Bone marrow aspirate smear. 40× objective, oil immersion: 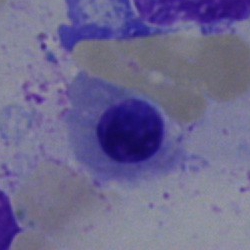 Q: What type of cell is this?
A: Nucleated red cell.